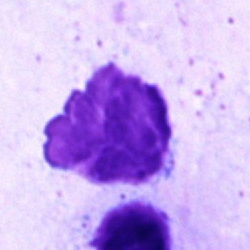
Specimen: bone marrow aspirate smear.
Cell: artifact.